Bone marrow aspirate smear. Field centered on one cell. Image size 250×250 — 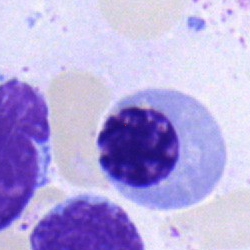
Morphological class = erythroblast.